Bone marrow smear: 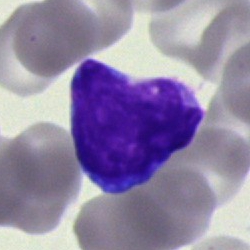Cell type = blast cell.